Bone marrow aspirate smear
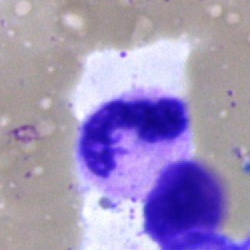

Cell at the center identified as a neutrophil (segmented).